Peripheral blood smear:
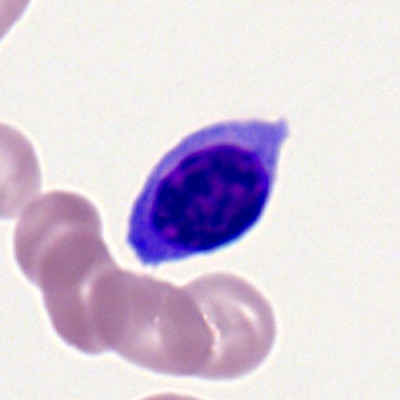 Morphology consistent with a typical lymphocyte.